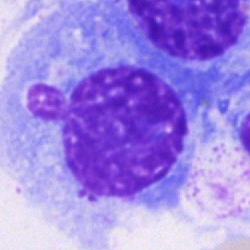{"cell_type": "plasma cell"}